Romanowsky stain; image size 400×400; peripheral blood smear.
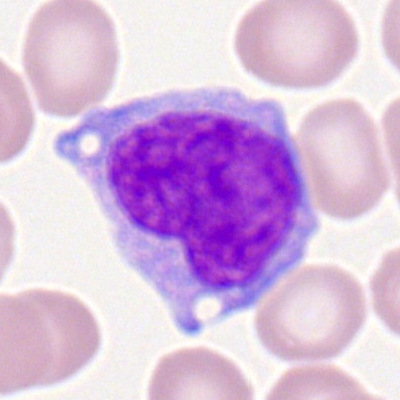 Classification = monocyte.